Brightfield microscopy, 40× oil immersion. 250×250 px. Bone marrow aspirate smear — 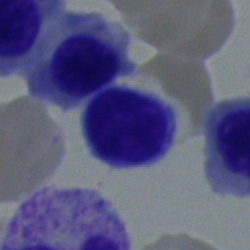Morphological class = lymphocyte.